Bone marrow smear: 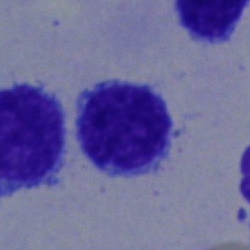
Specimen: bone marrow smear.
Cell type: lymphocyte.
Lineage: lymphoid.